Image size 250×250. Bone marrow aspirate smear. Cell of interest centered in the field:
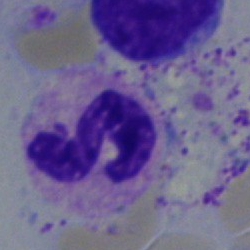
The morphological class is stab cell.